Peripheral blood film: 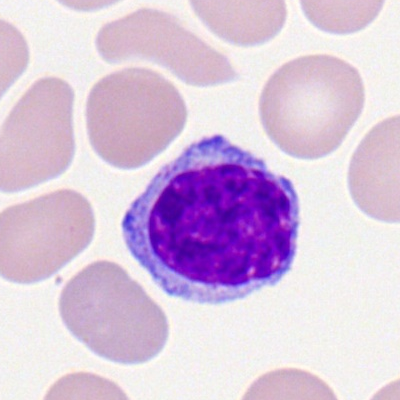

Cell = lymphocyte.